100× oil immersion. Peripheral blood film — 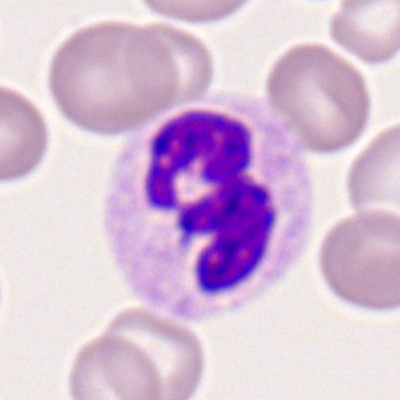Polymorphonuclear neutrophil.